Bone marrow aspirate smear.
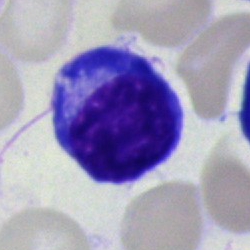

Lymphocyte.